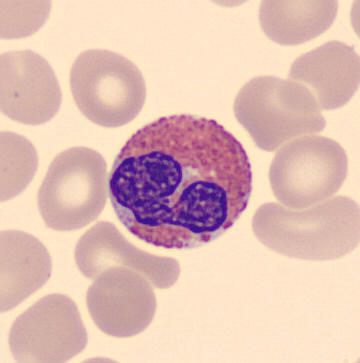
Specimen: peripheral blood film.
Classification: eosinophil.
Lineage: myeloid.